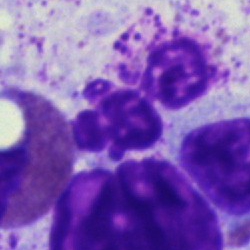 Bone marrow aspirate smear, cell at the center — artefact.